Bone marrow smear
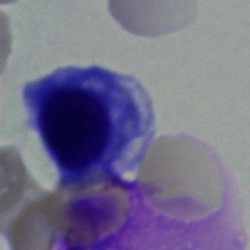
Q: What type of cell is this?
A: This is a nucleated red blood cell.